Bone marrow aspirate smear
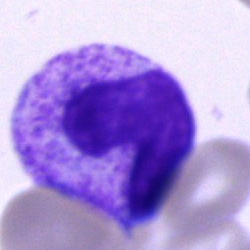

Cell type: metamyelocyte.